Peripheral blood smear:
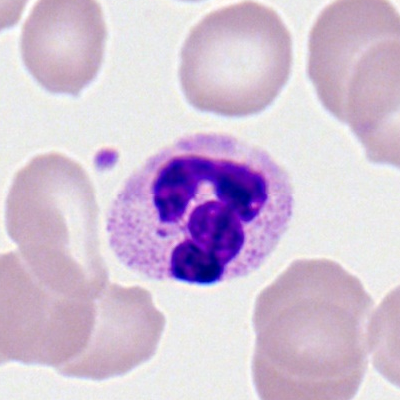

Specimen: peripheral blood film.
Cell type: segmented neutrophil.
Lineage: myeloid.